Peripheral blood film · 400×400.
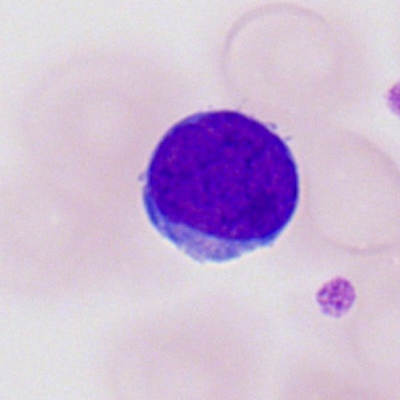 Specimen: peripheral blood smear.
Cell type: typical lymphocyte.